Cropped around one cell. Bone marrow aspirate smear. 40× objective, oil immersion.
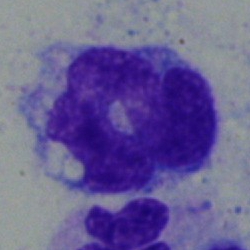
Cell = monocyte.